Bone marrow smear.
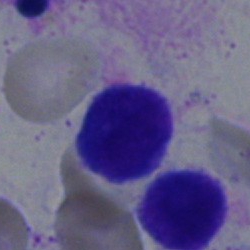

The cell is lymphocyte.